May-Grünwald-Giemsa stain; bone marrow smear:
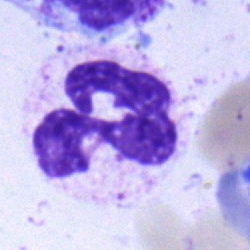Specimen: bone marrow aspirate smear.
Cell: segmented neutrophil.
Lineage: myeloid.